400 by 400 pixels; peripheral blood film
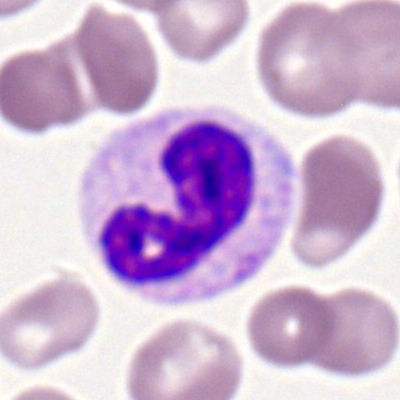

Q: Identify the cell.
A: Neutrophil (segmented).